Bone marrow aspirate smear — 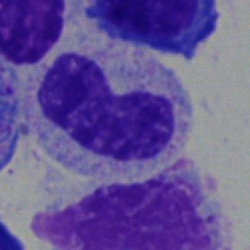
Cell type — band-form neutrophil.